Peripheral blood smear
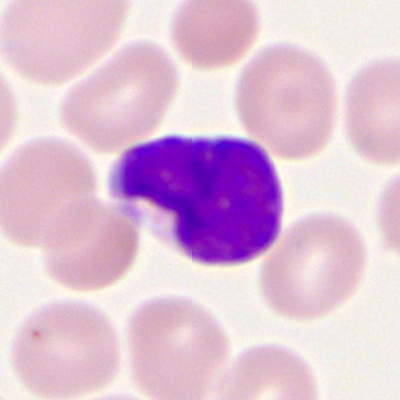Morphology consistent with a myeloblast.